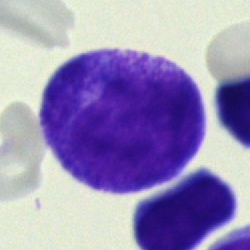

Q: Identify the cell.
A: A promyelocyte.